Bone marrow smear:
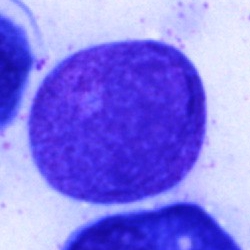This is a promyelocyte.